Bone marrow smear; 250 by 250 pixels; May-Grünwald-Giemsa stain
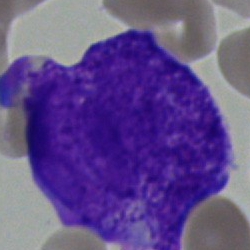 Specimen: bone marrow aspirate smear.
Cell type: blast cell.